Bone marrow aspirate smear
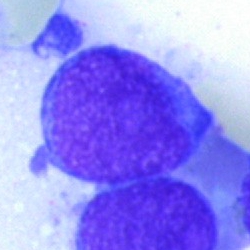 Morphological class: blast cell.